250×250 px; bone marrow smear:
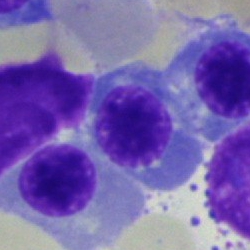
Nucleated red cell.